Bone marrow smear:
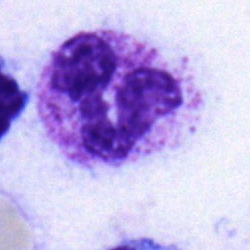Cell type — polymorphonuclear neutrophil.